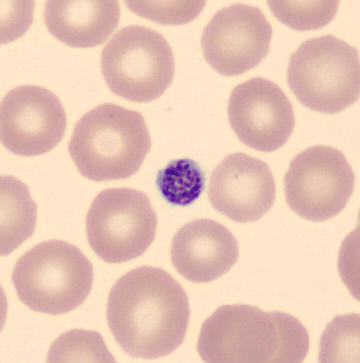

Classification — thrombocyte.
Preparation: Peripheral blood smear.